40× oil immersion; bone marrow smear:
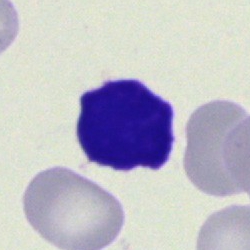 Morphology — artefact.